Bone marrow smear · May-Grünwald-Giemsa/Pappenheim stain.
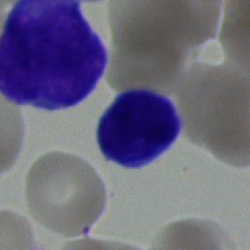

Specimen: bone marrow smear.
Morphological class: lymphocyte.
Lineage: lymphoid.